Bone marrow smear
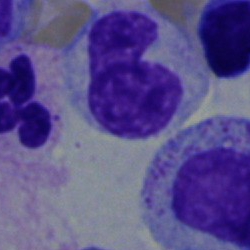 Morphology consistent with a neutrophil (band).